Bone marrow aspirate smear.
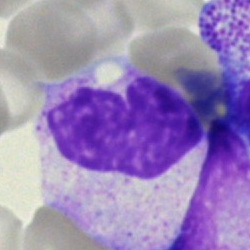
Q: What type of cell is this?
A: A metamyelocyte.